250 by 250 pixels · bone marrow smear — 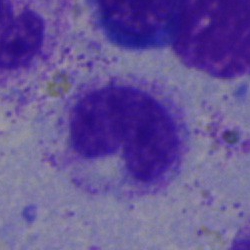The cell shown is a band neutrophil.